40× objective, oil immersion. Bone marrow smear — 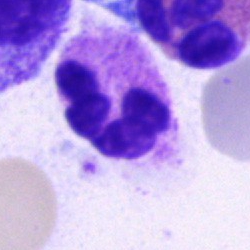 Impression — polymorphonuclear neutrophil.